400×400 px. M8 digital microscope (Precipoint), 100× oil immersion. Peripheral blood film
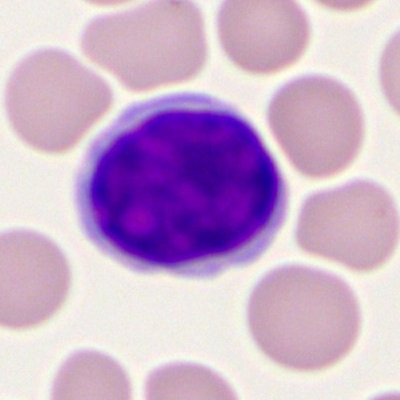Impression → myeloblast.